Bone marrow smear · cropped around one cell · 250×250
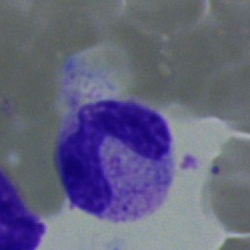Impression → band neutrophil.